Brightfield, 40× oil-immersion objective; bone marrow smear; cell of interest centered in the field.
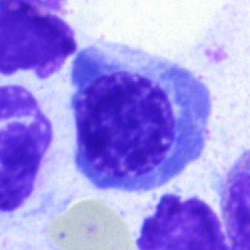

Specimen: bone marrow aspirate smear.
Cell type: nucleated red cell.